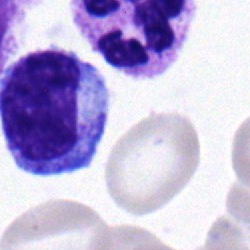 Q: What type of cell is this?
A: Segmented neutrophil.